Bone marrow smear: 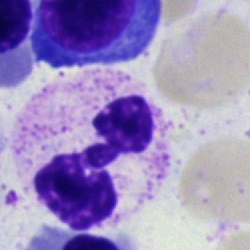

Segmented neutrophil.